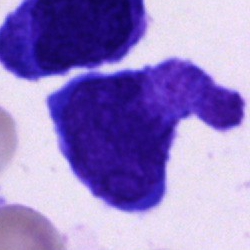 Impression — unidentifiable cell.